Bone marrow smear
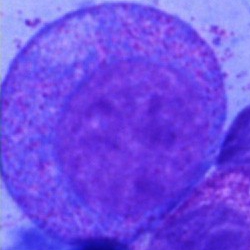Showing a progranulocyte.